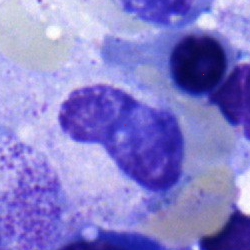 {"cell_type": "band neutrophil"}